Cell of interest centered in the field. Bone marrow smear: 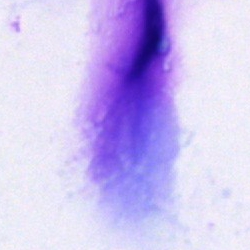
Specimen: bone marrow aspirate smear.
Morphological class: artifact.